Bone marrow smear: 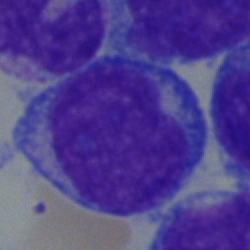
A blast.